Bone marrow smear.
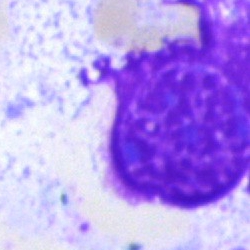This is an artefact.